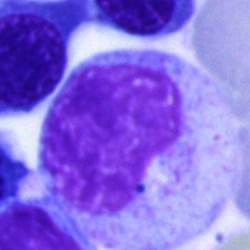 This is a metamyelocyte.